Peripheral blood smear · 100× oil immersion, 14.14 px/µm · 400×400 px: 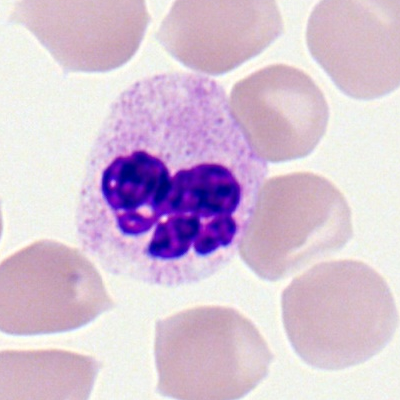

Q: What type of cell is this?
A: Polymorphonuclear neutrophil.